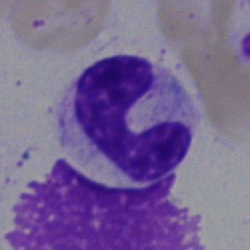
Specimen: bone marrow aspirate smear.
Cell type: band-form neutrophil.